Bone marrow smear; May-Grünwald-Giemsa/Pappenheim stain:
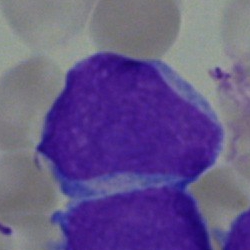The cell type is blast.